Bone marrow aspirate smear; cropped around one cell; 40× objective, oil immersion: 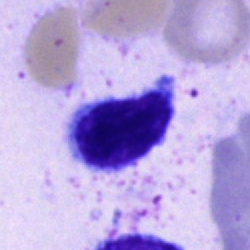
Classification = lymphocyte.